40× oil immersion. Bone marrow aspirate smear:
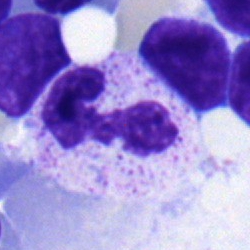 Morphology consistent with a neutrophil (segmented).